Bone marrow smear. 250×250 px: 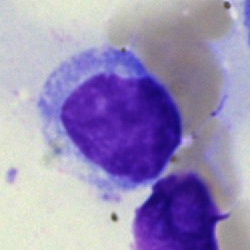 Q: What is the morphological classification of this cell?
A: This is a lymphocyte.